Bone marrow aspirate smear · May-Grünwald-Giemsa/Pappenheim stain — 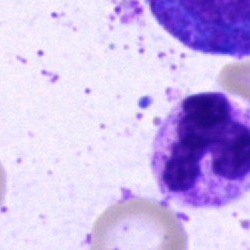
The cell shown is a neutrophil (segmented).